Bone marrow aspirate smear. May-Grünwald-Giemsa/Pappenheim stain:
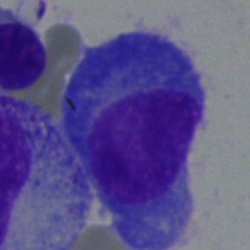Morphological class = plasma cell.